Bone marrow smear: 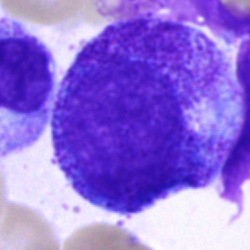

Specimen: bone marrow aspirate smear.
Cell: promyelocyte.
Lineage: myeloid.